Bone marrow smear — 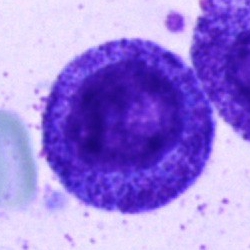

Q: What is the morphological classification of this cell?
A: This is a myelocyte.